250×250 px; cropped around one cell; bone marrow smear: 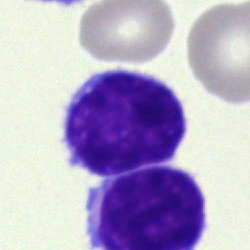
Classification — lymphocyte.